40× oil immersion; bone marrow smear.
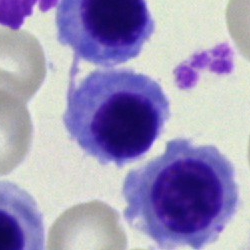

A nucleated red cell.